Single-cell crop. Bone marrow smear.
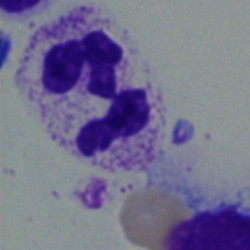

{"cell_type": "polymorphonuclear neutrophil", "lineage": "myeloid"}